Bone marrow smear · 250×250 px
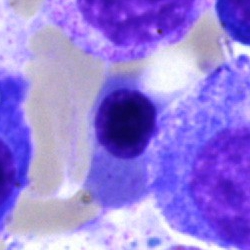Cell = nucleated red blood cell.